Peripheral blood smear. 400×400 px
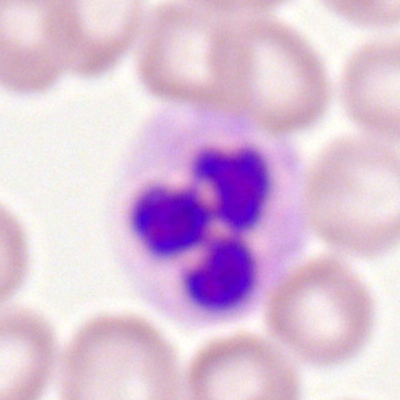 {"cell_type": "neutrophil (segmented)", "lineage": "myeloid"}